Bone marrow aspirate smear:
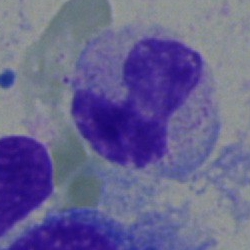

The morphological class is band-form neutrophil.